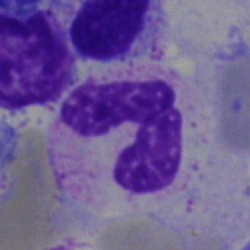Bone marrow aspirate smear, cell at the center — band-form neutrophil.